Brightfield microscopy, 40× oil immersion. Bone marrow aspirate smear.
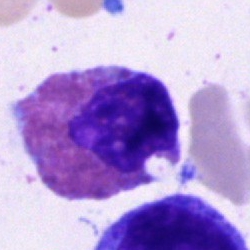

Q: What cell is this?
A: This is an eosinophilic granulocyte.